Bone marrow smear · single-cell crop — 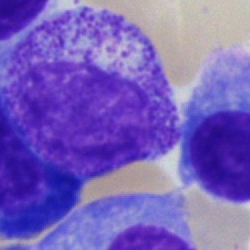
Morphology → myelocyte.